Single-cell crop. Bone marrow aspirate smear. Brightfield, 40× oil-immersion objective.
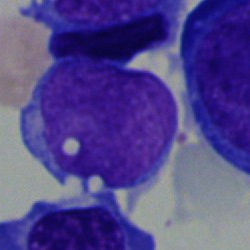A blast.